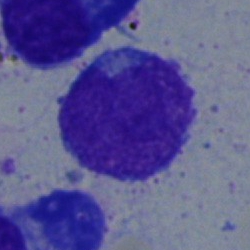A blast.